Bone marrow smear. 250 by 250 pixels. MGG-stained — 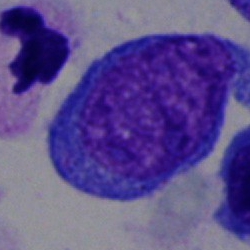

Morphological class = progranulocyte.